Bone marrow smear; May-Grünwald-Giemsa/Pappenheim stain; single-cell crop
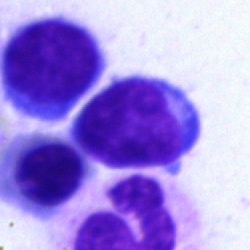

The morphological class is lymphocyte.